Single-cell crop · bone marrow smear
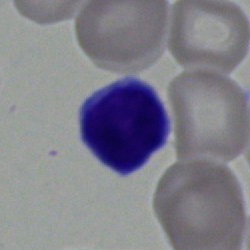
Q: What type of cell is this?
A: It is a lymphocyte.